Field centered on one cell · bone marrow smear:
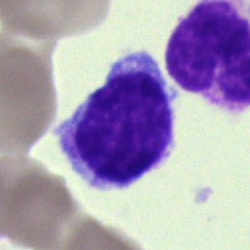
Cell at the center identified as a lymphocyte.